Bone marrow aspirate smear:
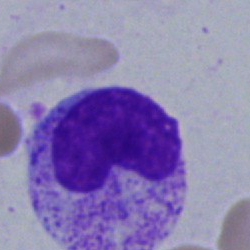 Classification: stab cell.